Cell of interest centered in the field · bone marrow aspirate smear — 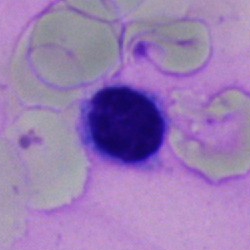 Lymphocyte.